Bone marrow smear; brightfield, 40× oil-immersion objective; Pappenheim-stained
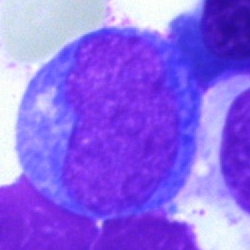

Proerythroblast.